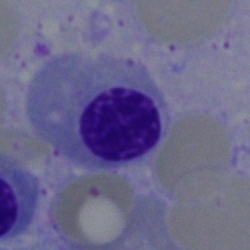Nucleated red cell.